Bone marrow aspirate smear:
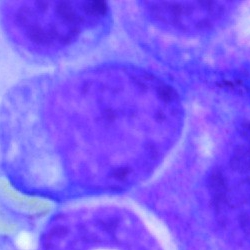
Cell at the center identified as a blast.